Bone marrow aspirate smear: 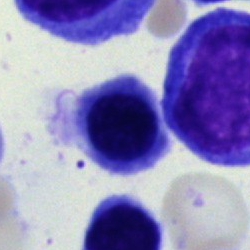
A nucleated red cell.